Peripheral blood film
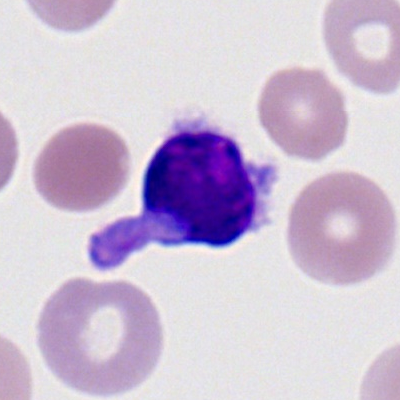A typical lymphocyte.